Bone marrow aspirate smear. 250×250 px.
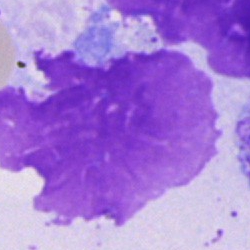Morphology consistent with an artifact.